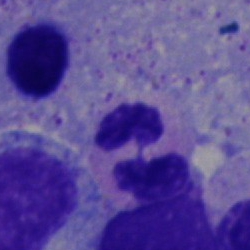Specimen: bone marrow aspirate smear.
Morphological class: neutrophil (segmented).
Lineage: myeloid.